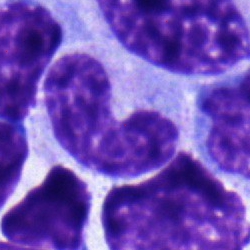
{"cell_type": "neutrophil (band)"}